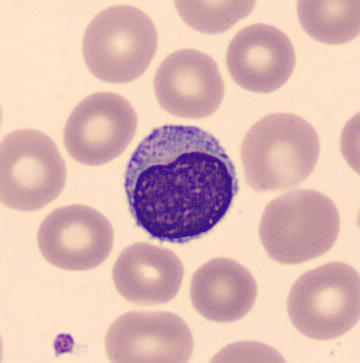 May-Grünwald-Giemsa-stained. Peripheral blood film. Automated cell imaging (CellaVision DM96).
Cell at the center identified as a lymphocyte.